Bone marrow smear; single-cell crop — 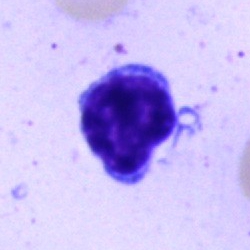 {"cell_type": "lymphocyte", "lineage": "lymphoid"}